Bone marrow aspirate smear.
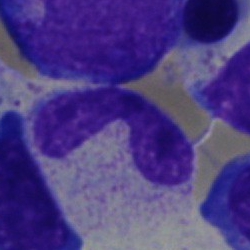
Specimen: bone marrow aspirate smear.
Morphological class: neutrophil (band).
Lineage: myeloid.